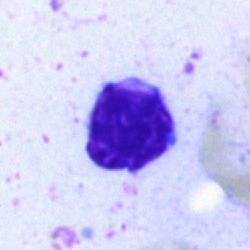 Bone marrow aspirate smear, cell at the center — lymphocyte.